Bone marrow aspirate smear; brightfield microscopy, 40× oil immersion: 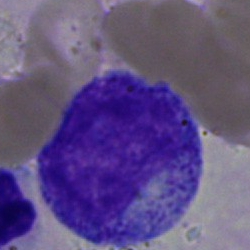
Morphological class = myelocyte.